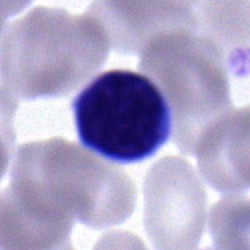

Morphology consistent with a lymphocyte.